Cropped around one cell. Bone marrow aspirate smear.
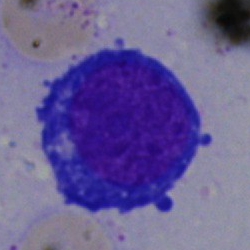
Morphology — nucleated red blood cell.